40× objective, oil immersion · bone marrow smear · 250×250 px — 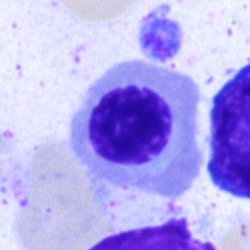

Q: Identify the cell.
A: Normoblast.